Brightfield microscopy, 40× oil immersion. Cell of interest centered in the field. Bone marrow smear
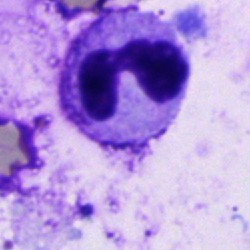 Q: Which cell type is shown here?
A: It is a neutrophil (segmented).